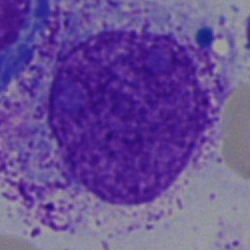
{"cell_type": "artifact"}